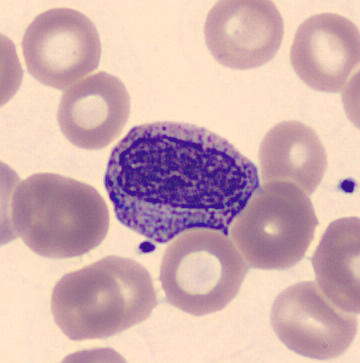Peripheral blood film.

Morphology → metamyelocyte.